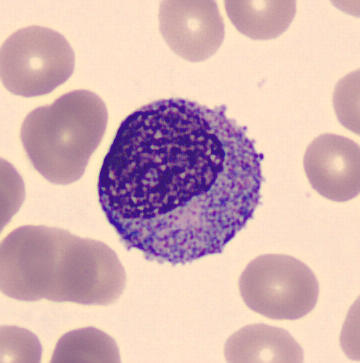

Morphological class = progranulocyte.
Image: Peripheral blood smear.